Brightfield, 40× oil-immersion objective · bone marrow aspirate smear: 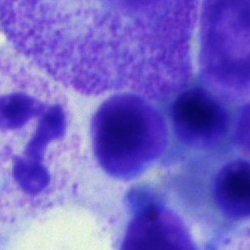
Morphological class — lymphocyte.